Bone marrow aspirate smear
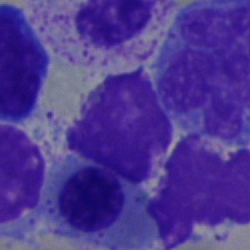 Q: What is shown here?
A: It is a nucleated red blood cell.